Field centered on one cell. Peripheral blood film. 400×400 — 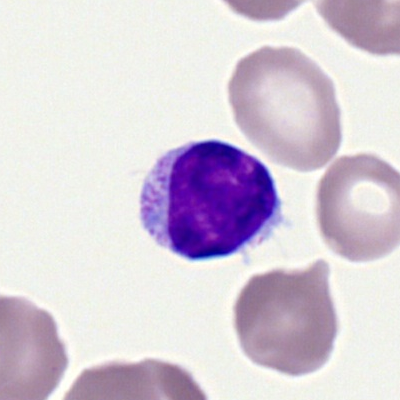 Morphology consistent with a lymphocyte.